Bone marrow smear:
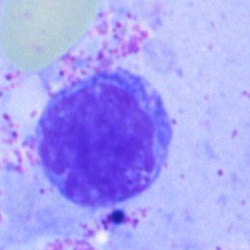

Cell at the center identified as a lymphocyte.